Bone marrow aspirate smear.
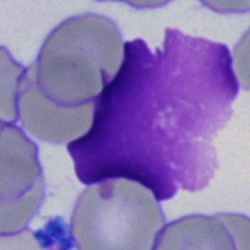Classification: artefact.